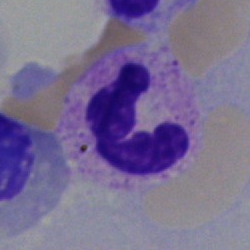 A neutrophil (segmented).